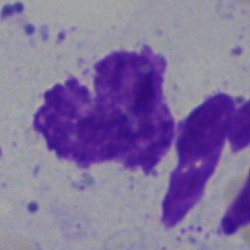 Q: What is shown here?
A: This is an artifact.